Bone marrow smear · Pappenheim-stained · single-cell crop.
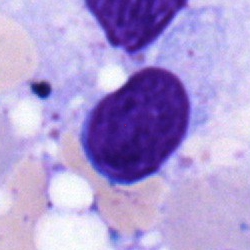
Lymphocyte.